Bone marrow smear:
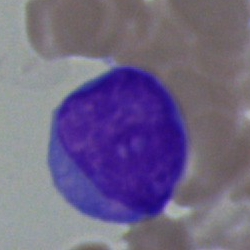

A blast.